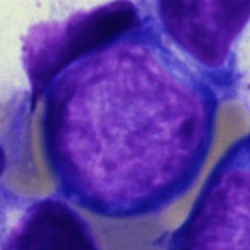
Cell type = proerythroblast.